400 by 400 pixels · peripheral blood smear:
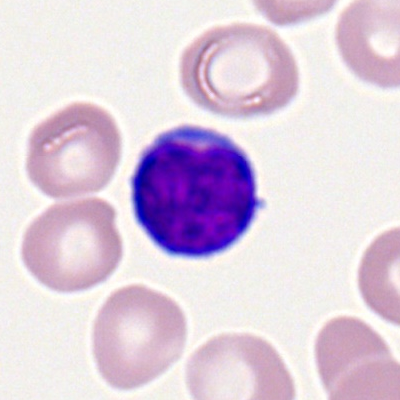 Showing a typical lymphocyte.